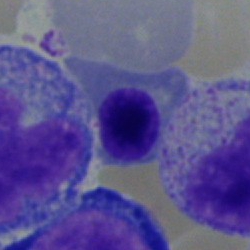Cell type: nucleated red blood cell.